Single-cell crop · bone marrow smear: 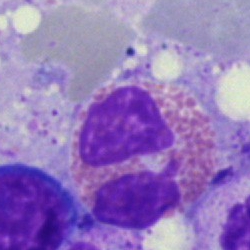Cell type — eosinophilic granulocyte.